Bone marrow smear: 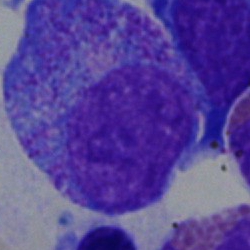

Impression → progranulocyte.